Bone marrow aspirate smear · cropped around one cell · Pappenheim-stained.
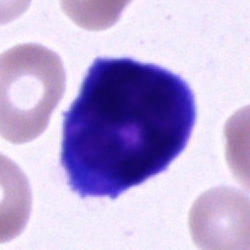
Q: What is shown here?
A: It is a blast cell.